Bone marrow aspirate smear — 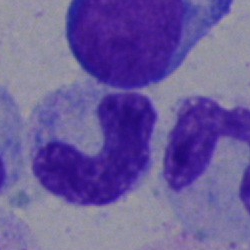 Specimen: bone marrow aspirate smear.
Morphological class: band neutrophil.